Bone marrow smear · 250 by 250 pixels
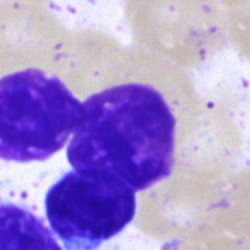
Morphological class — artefact.